Bone marrow aspirate smear.
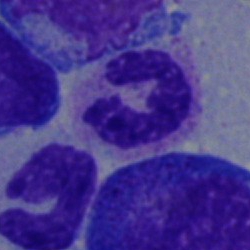

Morphology → segmented neutrophil.